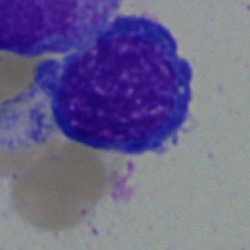 The classification is normoblast.